Bone marrow smear
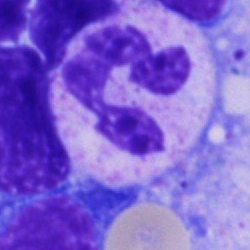
Q: What cell is this?
A: It is a segmented neutrophil.